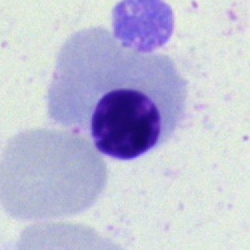
Q: What type of cell is this?
A: Nucleated red blood cell.